Peripheral blood smear — 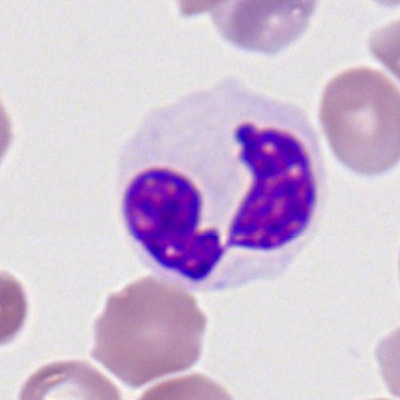

Q: What is the morphological classification of this cell?
A: It is a segmented neutrophil.